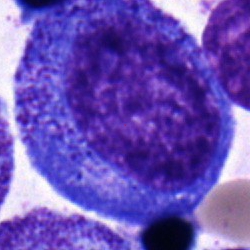Morphology consistent with a promyelocyte.